Brightfield microscopy, 40× oil immersion; bone marrow aspirate smear:
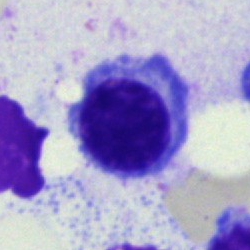

Morphology — erythroblast.